Bone marrow aspirate smear. 250×250. Pappenheim-stained — 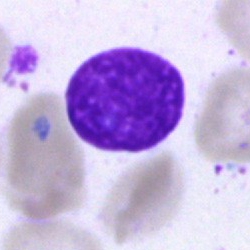 Specimen: bone marrow smear.
Classification: artefact.